Bone marrow smear. Brightfield microscopy, 40× oil immersion. Cropped around one cell: 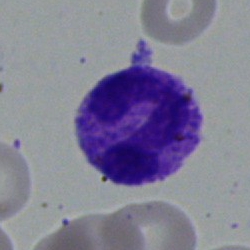Impression → polymorphonuclear neutrophil.